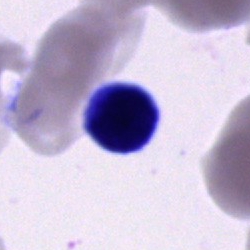
Morphology consistent with an unidentifiable cell.